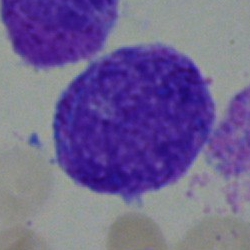

Impression — blast.